Bone marrow aspirate smear — 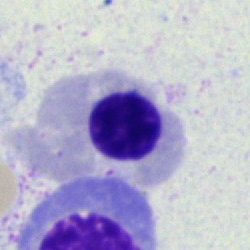

Q: What is shown here?
A: Erythroblast.